May-Grünwald-Giemsa/Pappenheim stain · single-cell crop · bone marrow smear.
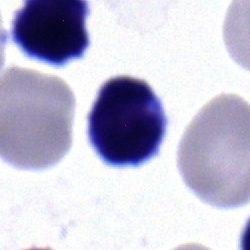

Q: What is the morphological classification of this cell?
A: Lymphocyte.